Bone marrow aspirate smear; field centered on one cell.
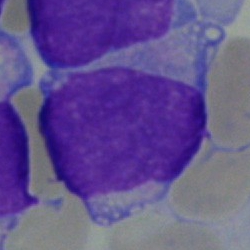

Morphological class — blast cell.